Bone marrow smear:
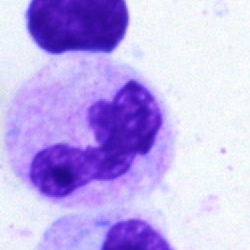{"cell_type": "polymorphonuclear neutrophil", "lineage": "myeloid"}